Bone marrow smear. May-Grünwald-Giemsa/Pappenheim stain: 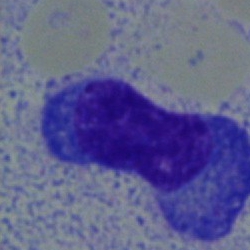 Specimen: bone marrow smear.
Cell type: plasma cell.
Lineage: lymphoid.